Bone marrow aspirate smear
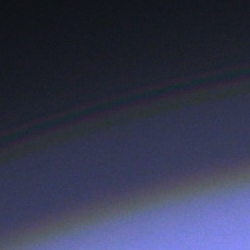Q: What is shown here?
A: This is an artifact.